Bone marrow aspirate smear.
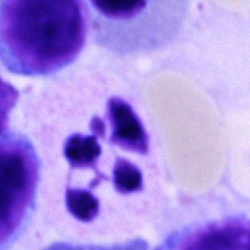 This is a polymorphonuclear neutrophil.